Romanowsky stain; peripheral blood film: 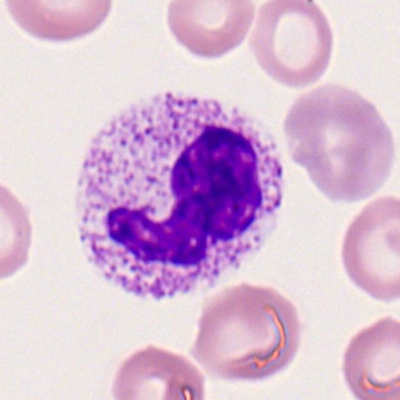{"cell_type": "segmented neutrophil"}